Single-cell crop · 40× objective, oil immersion · bone marrow aspirate smear:
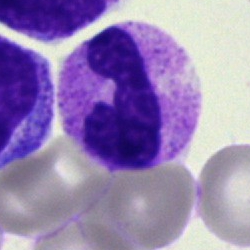 Q: Which cell type is shown here?
A: This is a polymorphonuclear neutrophil.